Bone marrow smear: 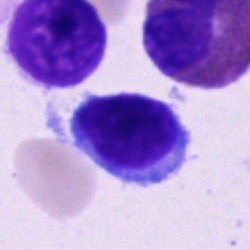 Specimen: bone marrow aspirate smear.
Morphological class: lymphocyte.
Lineage: lymphoid.